Single-cell crop · Pappenheim-stained · bone marrow aspirate smear: 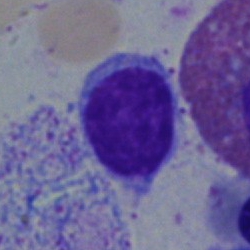

Lymphocyte.